Bone marrow smear — 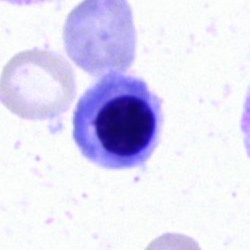Showing a normoblast.